Bone marrow aspirate smear. 250 by 250 pixels: 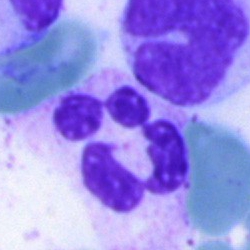
Neutrophil (segmented).